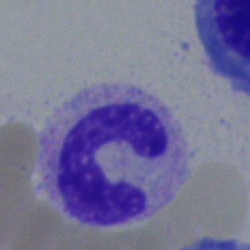
Q: Which cell type is shown here?
A: This is a band neutrophil.